Bone marrow smear · 40× oil immersion: 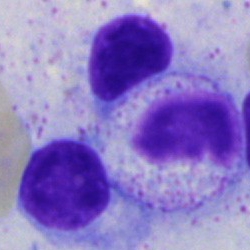 A metamyelocyte.